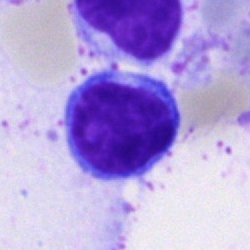The cell shown is a lymphocyte.